MGG-stained · bone marrow smear:
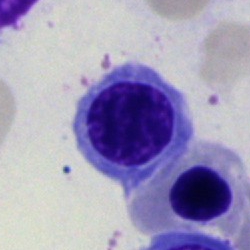
Impression → nucleated red cell.